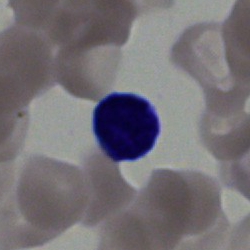Cell type — lymphocyte.